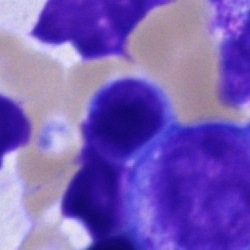Showing an unidentifiable cell.